40× objective, oil immersion · bone marrow aspirate smear · MGG-stained: 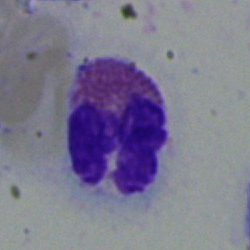This is a monocyte.